Bone marrow aspirate smear · 40× oil immersion · field centered on one cell.
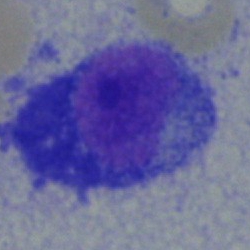 Specimen: bone marrow aspirate smear.
Cell type: plasma cell.
Lineage: lymphoid.